Field centered on one cell. Bone marrow smear — 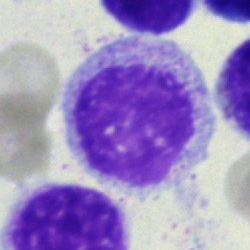Q: What type of cell is this?
A: Myelocyte.